250×250 px · bone marrow aspirate smear · MGG-stained.
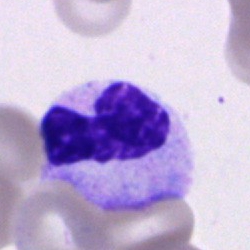

Impression — neutrophil (segmented).